Bone marrow aspirate smear.
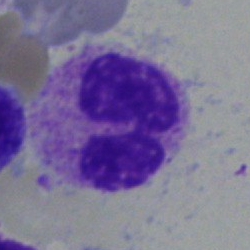 Cell at the center identified as a polymorphonuclear neutrophil.